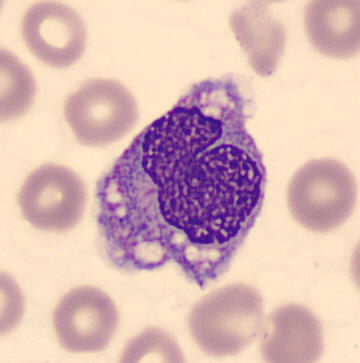
Preparation: Peripheral blood film. Identified as a monocyte.